Bone marrow smear
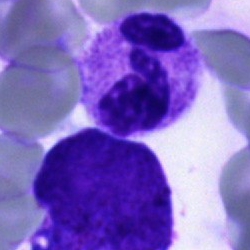
Cell type: segmented neutrophil.